Bone marrow aspirate smear: 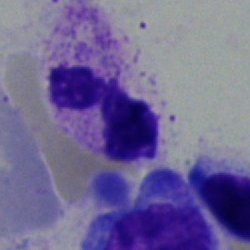

Q: What is the morphological classification of this cell?
A: This is a polymorphonuclear neutrophil.